Peripheral blood film.
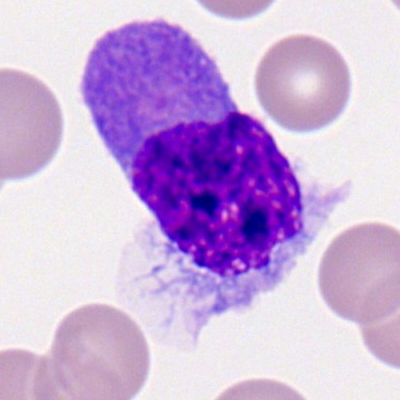

Morphological class: monocyte.